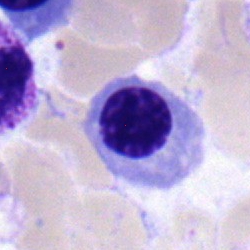 A nucleated red cell on a bone marrow smear.